Bone marrow smear:
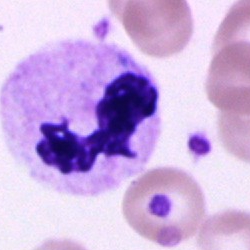 This is a neutrophil (segmented).